Bone marrow aspirate smear
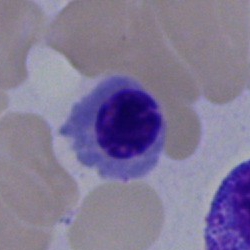

Cell type = nucleated red blood cell.